250×250; bone marrow aspirate smear: 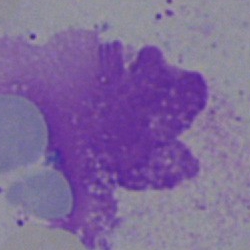Impression → artefact.